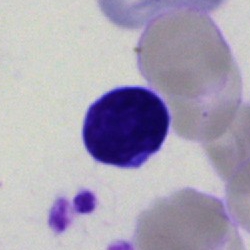

Impression — lymphocyte.